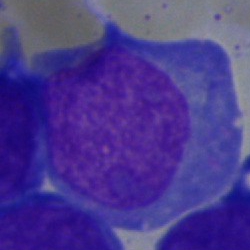 Q: What type of cell is this?
A: A blast.